Bone marrow aspirate smear
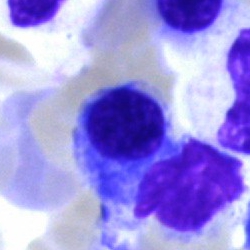 Cell type: normoblast.